Bone marrow smear.
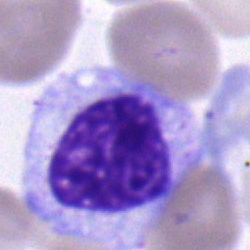The morphological class is myelocyte.